May-Grünwald-Giemsa stain. Bone marrow aspirate smear
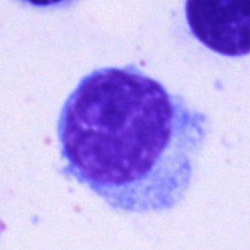
Morphology consistent with a lymphocyte.